Bone marrow smear. 250 by 250 pixels — 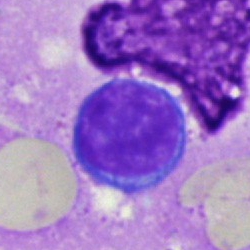

The cell is lymphocyte.